Bone marrow aspirate smear: 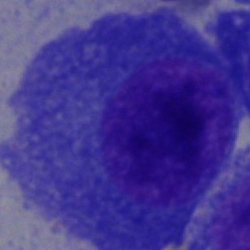

The morphological class is plasmacyte.